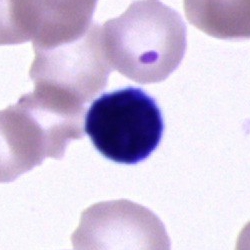 An unidentifiable cell.